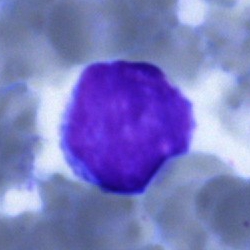
Showing a lymphocyte.